Bone marrow smear — 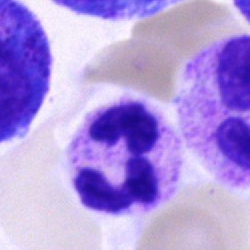

Neutrophil (segmented).